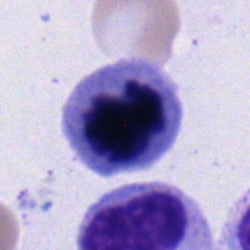
Showing an erythroblast.